Bone marrow smear — 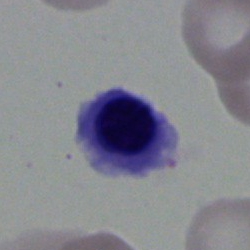

{"cell_type": "normoblast"}